Brightfield, 40× oil-immersion objective; bone marrow aspirate smear:
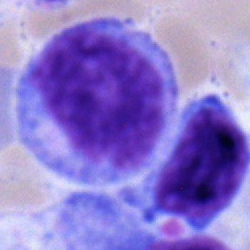Showing a monocyte.